Bone marrow aspirate smear: 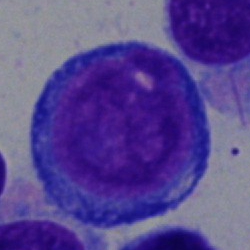

The cell shown is a blast.